Bone marrow smear
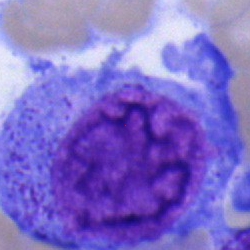 Progranulocyte.